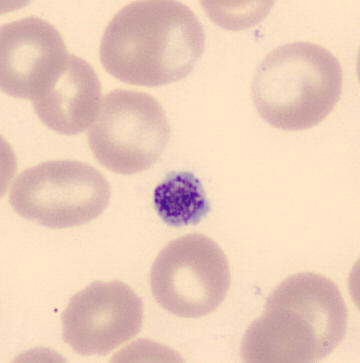Identified as a platelet.